Peripheral blood film.
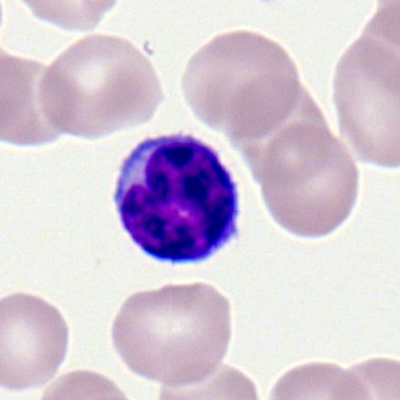

A lymphocyte.